Bone marrow smear:
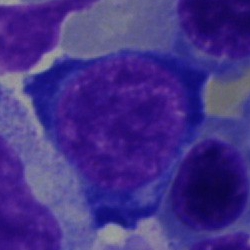 Q: What is the morphological classification of this cell?
A: Erythroblast.